250×250 px. Bone marrow smear:
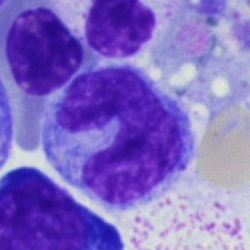Morphological class = monocyte.